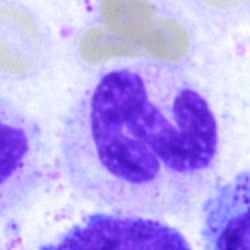 Impression → polymorphonuclear neutrophil.